Bone marrow aspirate smear — 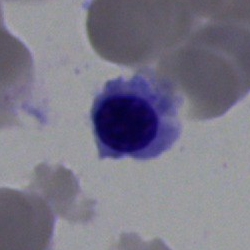 {"cell_type": "normoblast"}